Bone marrow aspirate smear:
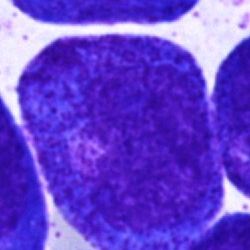A progranulocyte.